Bone marrow aspirate smear. Pappenheim-stained:
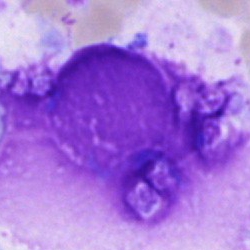 Specimen: bone marrow smear.
Cell: artefact.